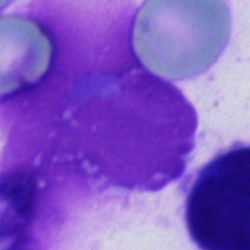
{"cell_type": "artifact"}